Bone marrow smear:
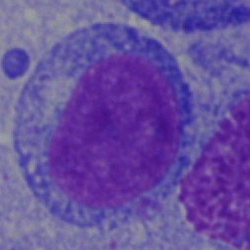

Classification = blast.